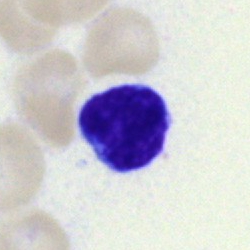
Specimen: bone marrow aspirate smear.
Cell type: lymphocyte.